Bone marrow smear.
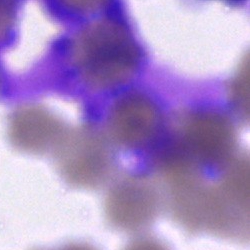Morphological class = artefact.